Bone marrow aspirate smear: 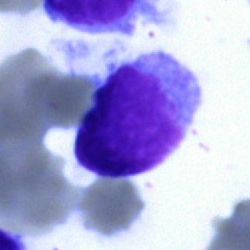
Cell: lymphocyte.